Bone marrow aspirate smear. 40× oil immersion.
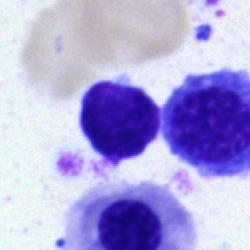
Specimen: bone marrow smear.
Cell type: lymphocyte.